Bone marrow aspirate smear. 250×250 px: 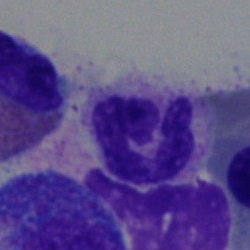
The cell shown is a segmented neutrophil.